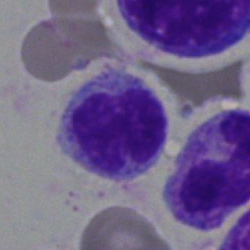
Specimen: bone marrow aspirate smear.
Cell: lymphocyte.
Lineage: lymphoid.